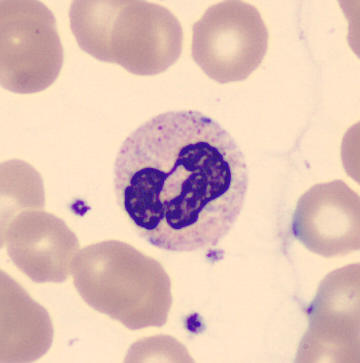

Identified as a segmented neutrophil.